Bone marrow aspirate smear: 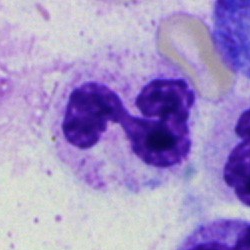
Cell type: neutrophil (segmented).